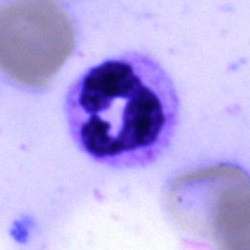
The morphological class is neutrophil (segmented).